Bone marrow aspirate smear; 40× objective, oil immersion: 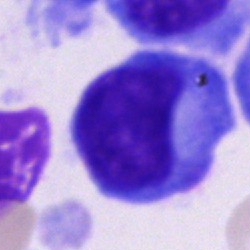
Specimen: bone marrow smear.
Cell: plasma cell.
Lineage: lymphoid.